Bone marrow aspirate smear:
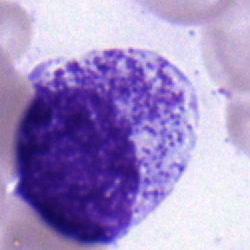
Cell type — myelocyte.